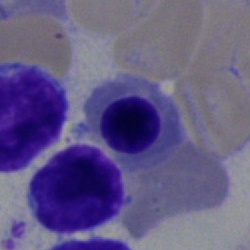

Morphology — nucleated red cell.